Bone marrow smear.
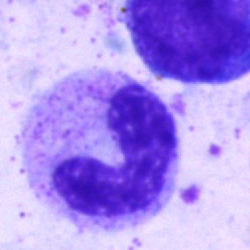

Showing a band-form neutrophil.